Peripheral blood smear · 400×400
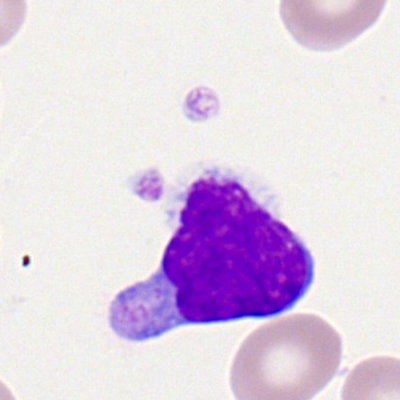The cell shown is a lymphocyte.